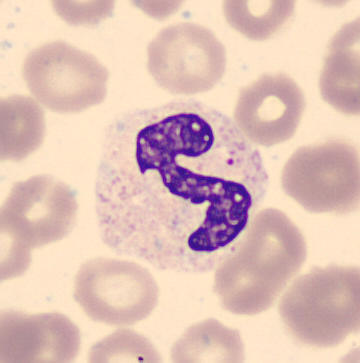 Impression → neutrophil (band).